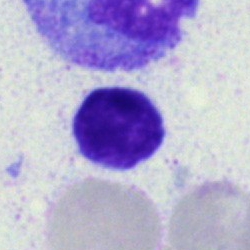

Q: What is the morphological classification of this cell?
A: This is a lymphocyte.